Cropped around one cell; bone marrow smear.
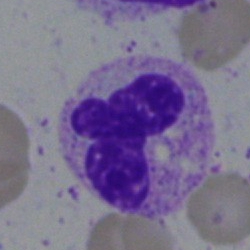

Morphology → segmented neutrophil.